May-Grünwald-Giemsa/Pappenheim stain; brightfield microscopy, 40× oil immersion; bone marrow aspirate smear
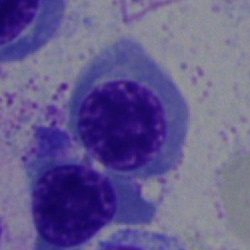

Morphology consistent with a nucleated red cell.